Field centered on one cell. Bone marrow smear.
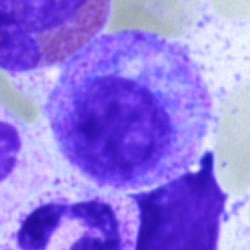

Specimen: bone marrow smear.
Cell: myelocyte.